Peripheral blood film:
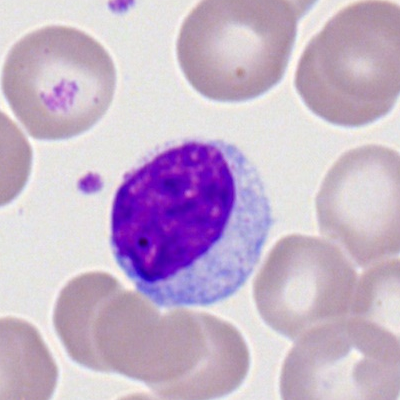
Specimen: peripheral blood film.
Cell: lymphocyte.